Bone marrow smear.
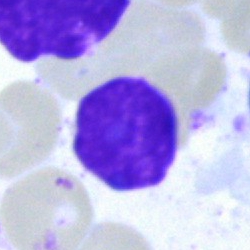

A lymphocyte.